Bone marrow aspirate smear
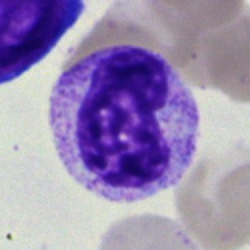{"cell_type": "metamyelocyte"}